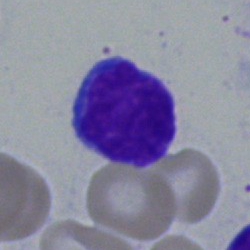 {"cell_type": "lymphocyte"}